Bone marrow aspirate smear. May-Grünwald-Giemsa/Pappenheim stain. Brightfield, 40× oil-immersion objective
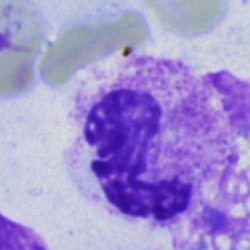
The cell shown is a segmented neutrophil.